Image size 250×250 · bone marrow aspirate smear — 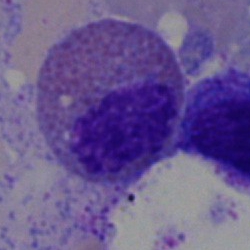

{"cell_type": "eosinophilic granulocyte"}